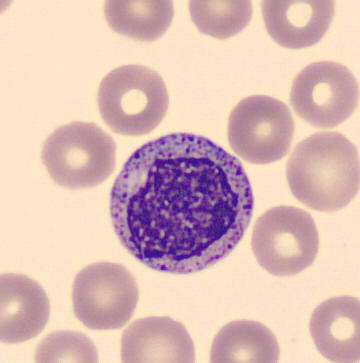Impression — myelocyte.